MGG-stained. Bone marrow aspirate smear. Cell of interest centered in the field
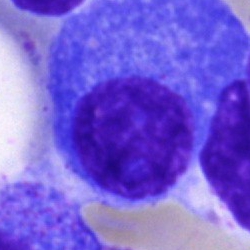{"cell_type": "plasma cell", "lineage": "lymphoid"}